Image size 250×250 · bone marrow smear.
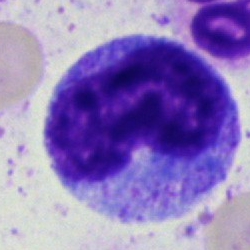
Morphological class — progranulocyte.